Image size 250×250 · bone marrow smear:
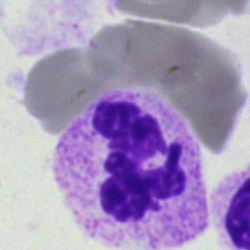
Q: Which cell type is shown here?
A: It is a segmented neutrophil.